May-Grünwald-Giemsa stain · brightfield microscopy, 40× oil immersion · bone marrow smear.
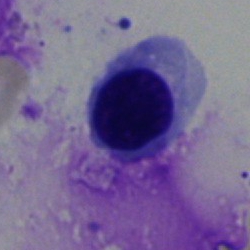 Cell: erythroblast.